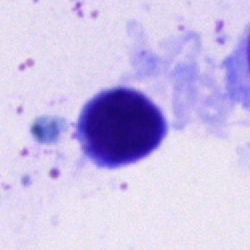

{"cell_type": "lymphocyte", "lineage": "lymphoid"}